Bone marrow smear:
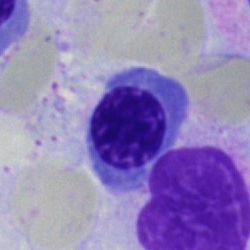
Erythroblast.